Bone marrow smear: 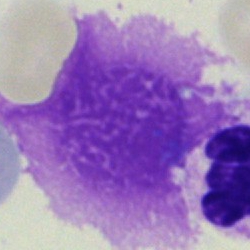

Artifact.